250×250 px · bone marrow aspirate smear: 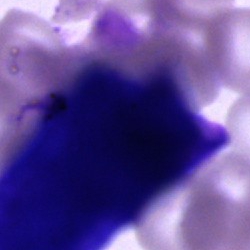

Morphology — artifact.